Bone marrow smear:
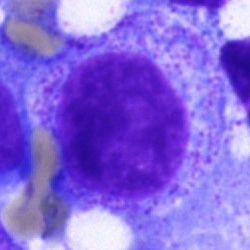 Impression → promyelocyte.